May-Grünwald-Giemsa/Pappenheim stain · bone marrow aspirate smear · field centered on one cell — 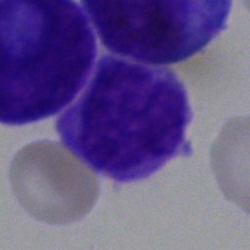 Q: What type of cell is this?
A: It is a blast.